Peripheral blood smear; Romanowsky-type stain
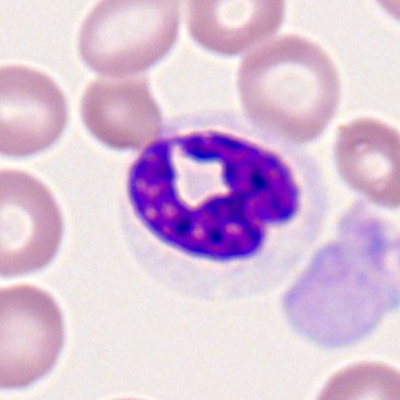Classification — neutrophil (segmented).